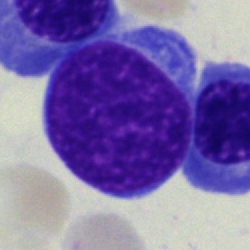Blast.